May-Grünwald-Giemsa stain; bone marrow smear:
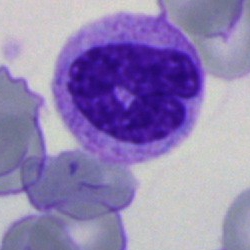 Q: Which cell type is shown here?
A: This is a band neutrophil.